Bone marrow aspirate smear
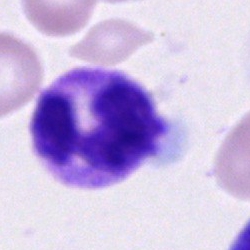
Cell at the center identified as a neutrophil (segmented).